Bone marrow smear
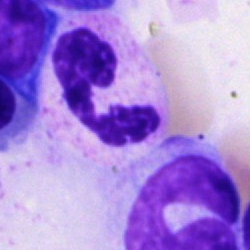 Q: What is shown here?
A: This is a segmented neutrophil.